Bone marrow smear.
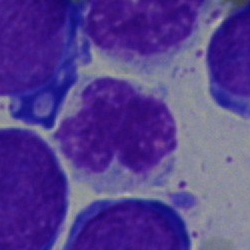
Specimen: bone marrow smear.
Classification: polymorphonuclear neutrophil.
Lineage: myeloid.